Bone marrow aspirate smear: 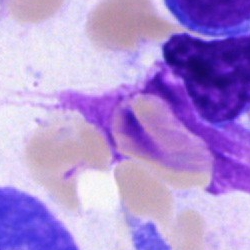Q: What is shown here?
A: This is an artefact.